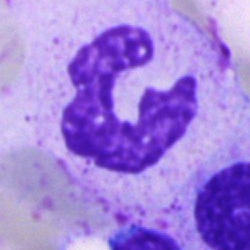

Q: What is the morphological classification of this cell?
A: A neutrophil (segmented).